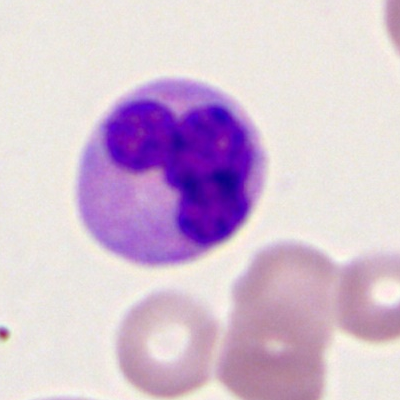

Q: Which cell type is shown here?
A: It is a monocyte.